Bone marrow aspirate smear. Brightfield, 40× oil-immersion objective. 250 by 250 pixels.
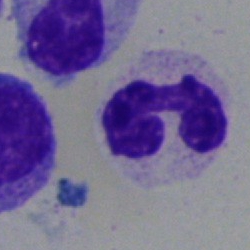

Morphology — polymorphonuclear neutrophil.